Peripheral blood film: 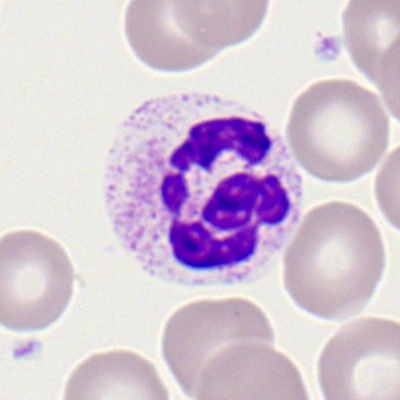A polymorphonuclear neutrophil.